Bone marrow smear; 40× oil immersion.
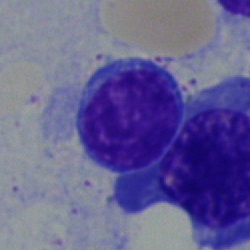 Cell type = lymphocyte.